MGG-stained · peripheral blood smear · cell of interest centered in the field.
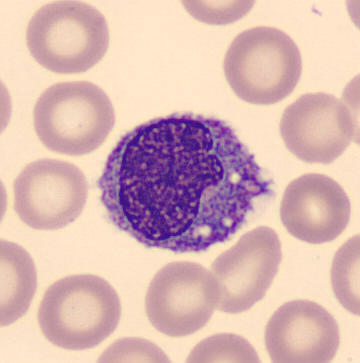 Specimen: peripheral blood film.
Morphological class: monocyte.